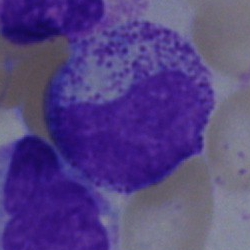

Cell type = myelocyte.